Peripheral blood film. Automated cell imaging (CellaVision DM96).
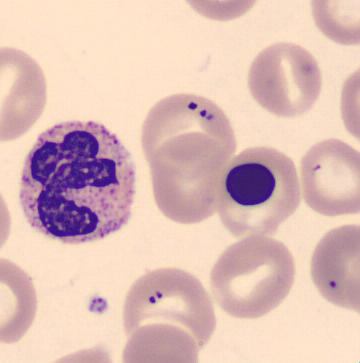 {"cell_type": "nucleated red cell", "lineage": "erythroid"}